Bone marrow smear. 40× oil immersion: 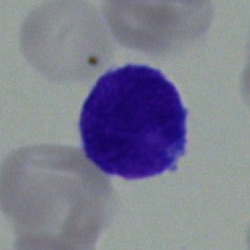A blast.